Image size 250×250; bone marrow aspirate smear: 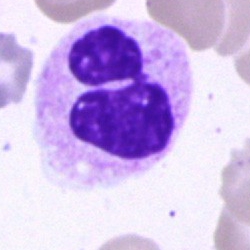

A segmented neutrophil.